Field centered on one cell; bone marrow smear:
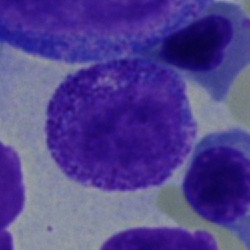

Specimen: bone marrow aspirate smear.
Classification: myelocyte.